250×250. Bone marrow smear.
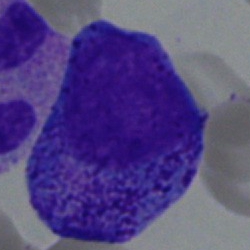The cell type is promyelocyte.